Bone marrow aspirate smear. Cropped around one cell.
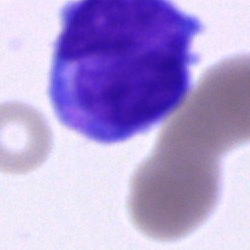

{"cell_type": "blast cell"}